Bone marrow smear.
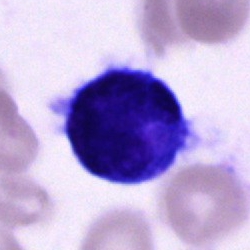 Morphology consistent with a blast.